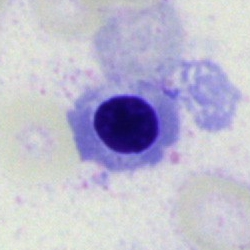

This is a normoblast.